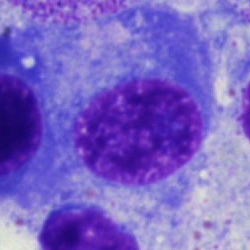
Showing a plasmacyte.